Bone marrow aspirate smear; 40× objective, oil immersion
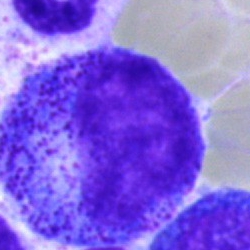

Morphology — promyelocyte.